Bone marrow smear: 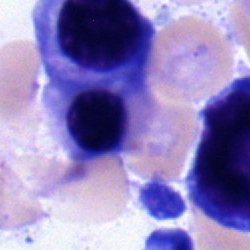

Erythroblast.